Bone marrow smear · cell of interest centered in the field.
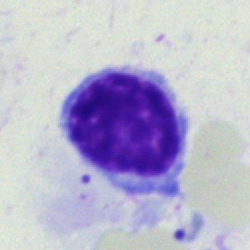Morphology consistent with a lymphocyte.